Bone marrow smear
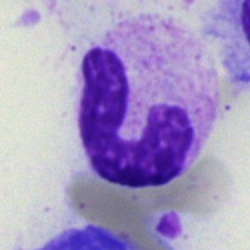
Q: What type of cell is this?
A: Band-form neutrophil.